Bone marrow aspirate smear: 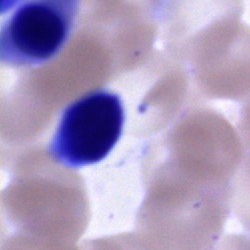

Morphological class: unidentifiable cell.